Bone marrow smear · 250×250 px · 40× oil immersion: 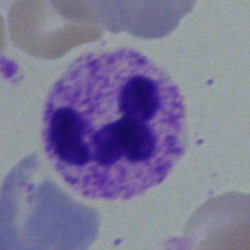
Q: What is the morphological classification of this cell?
A: This is a polymorphonuclear neutrophil.